40× oil immersion; single-cell crop; bone marrow smear:
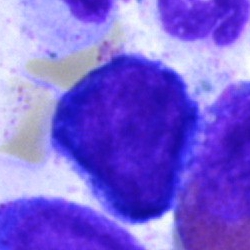
Morphology consistent with a proerythroblast.